Image size 250×250; bone marrow aspirate smear:
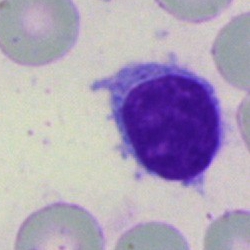

Q: What is shown here?
A: This is a lymphocyte.